250×250 px. May-Grünwald-Giemsa stain. Bone marrow smear:
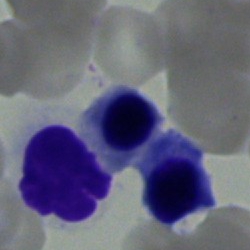
Classification — nucleated red blood cell.